Bone marrow aspirate smear; field centered on one cell:
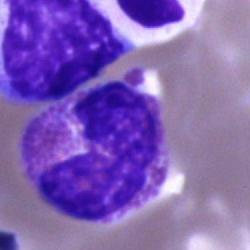 This is an eosinophilic granulocyte.